Cropped around one cell · bone marrow smear: 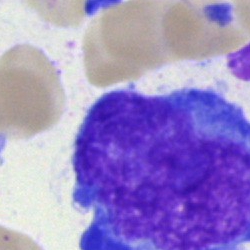

Cell at the center identified as a blast.